Bone marrow smear; brightfield microscopy, 40× oil immersion; May-Grünwald-Giemsa/Pappenheim stain: 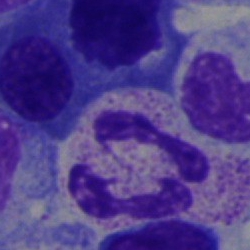
A neutrophil (segmented).